Bone marrow smear:
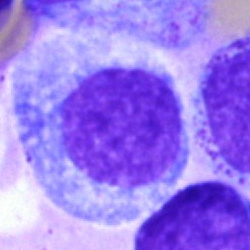

The cell shown is a progranulocyte.